Bone marrow aspirate smear. Image size 250×250.
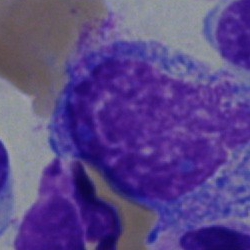

This is a progranulocyte.